Single-cell crop · bone marrow smear.
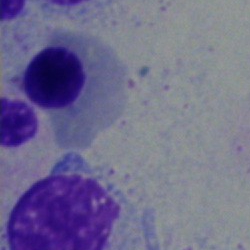 Erythroblast.